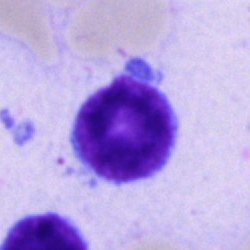 Q: What cell is this?
A: It is a lymphocyte.